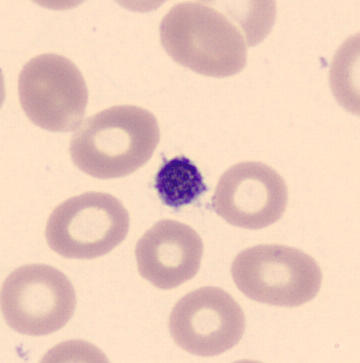 Preparation: Peripheral blood film.

Q: What is this?
A: It is a platelet.